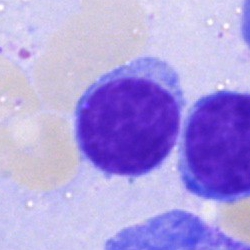
Bone marrow smear showing a lymphocyte.